Bone marrow smear · 250 by 250 pixels — 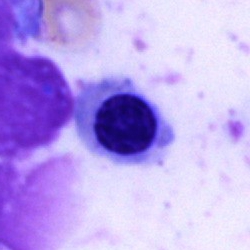Impression → normoblast.